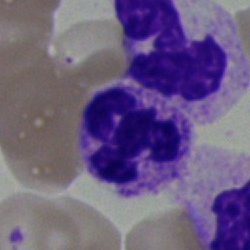Q: What is shown here?
A: It is a polymorphonuclear neutrophil.